Bone marrow aspirate smear.
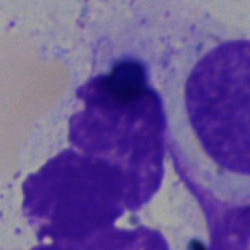

Classification: artefact.